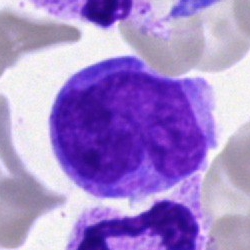 Morphology consistent with a monocyte.